Bone marrow smear · 40× objective, oil immersion
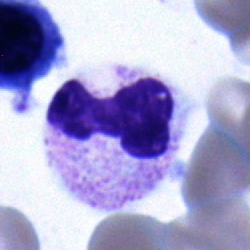 Cell type — segmented neutrophil.